May-Grünwald-Giemsa/Pappenheim stain; bone marrow smear
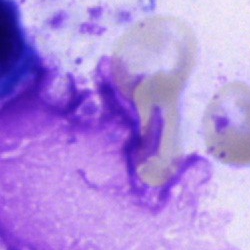Cell type: artifact.